Bone marrow aspirate smear · 250×250 — 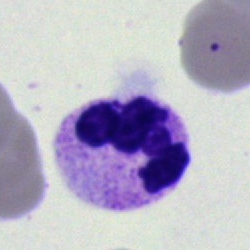 The cell is segmented neutrophil.